Bone marrow aspirate smear — 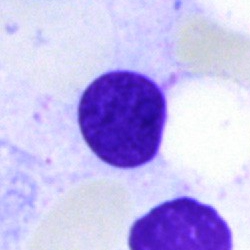Classification: artifact.